250×250 px. Brightfield, 40× oil-immersion objective. Bone marrow aspirate smear
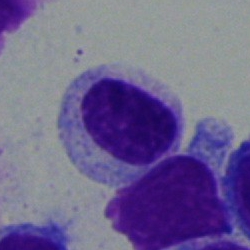Q: What cell is this?
A: This is a lymphocyte.